Bone marrow aspirate smear; image size 250×250
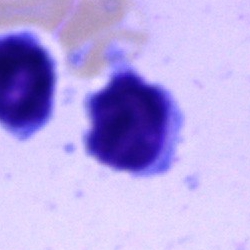
Q: What cell is this?
A: This is a lymphocyte.